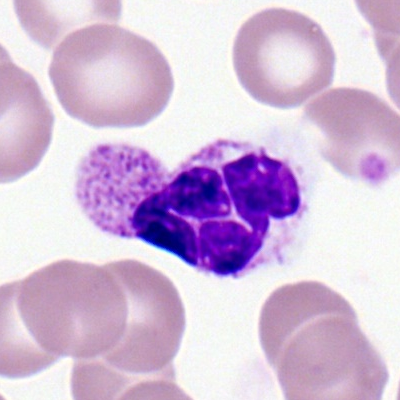Peripheral blood film, cell at the center — segmented neutrophil.